Peripheral blood film: 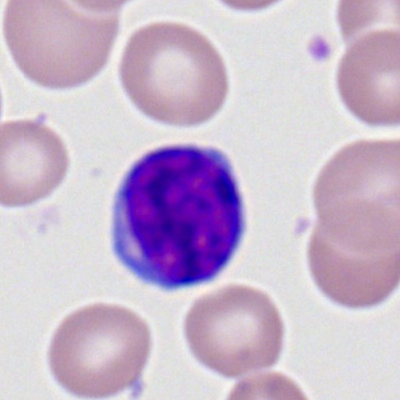 Showing a typical lymphocyte.